Bone marrow smear.
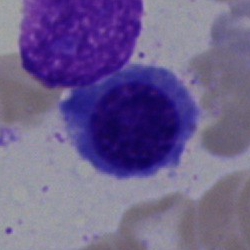
Impression → nucleated red blood cell.